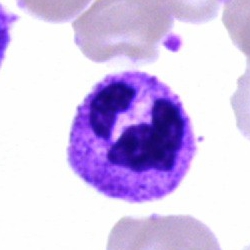

Cell — polymorphonuclear neutrophil.